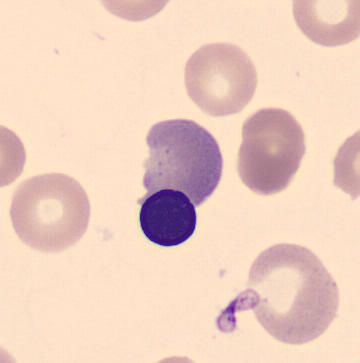 Impression — normoblast.